Bone marrow smear — 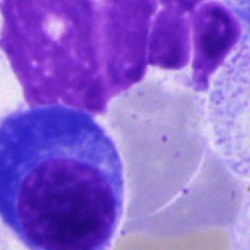

{"cell_type": "plasmacyte"}